Bone marrow aspirate smear — 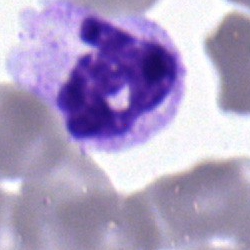This is a polymorphonuclear neutrophil.